Bone marrow smear:
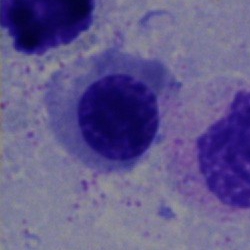
Q: What is the morphological classification of this cell?
A: An erythroblast.